250 by 250 pixels · bone marrow smear: 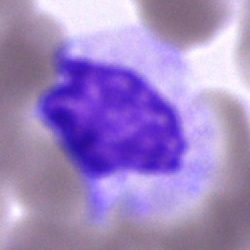
This is an unidentifiable cell.